May-Grünwald-Giemsa/Pappenheim stain · cell of interest centered in the field · bone marrow aspirate smear:
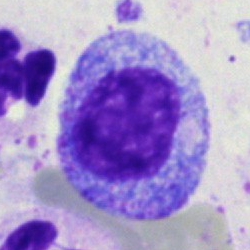 Impression — promyelocyte.